Bone marrow smear: 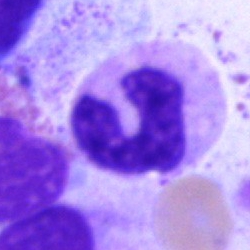Specimen: bone marrow smear.
Cell: stab cell.
Lineage: myeloid.